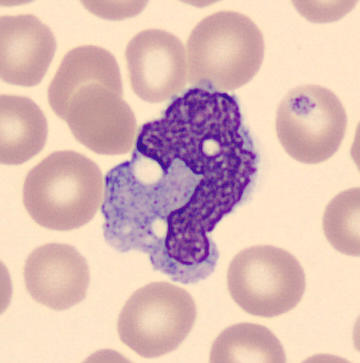

Showing a monocyte.
Peripheral blood film; imaged on a CellaVision DM96 analyser.